Pappenheim-stained · bone marrow aspirate smear.
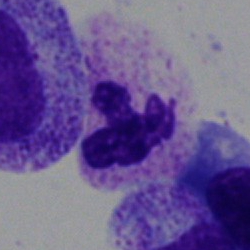
Classification: segmented neutrophil.